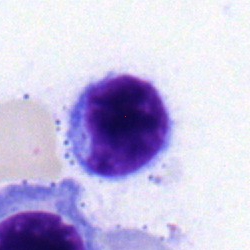 Morphology consistent with a lymphocyte.